Bone marrow aspirate smear — 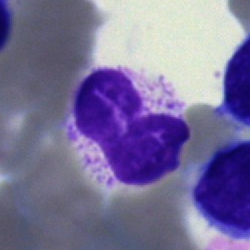

Q: Which cell type is shown here?
A: It is a polymorphonuclear neutrophil.